Bone marrow aspirate smear: 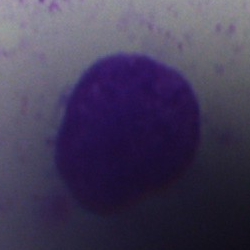An artefact.